Bone marrow smear: 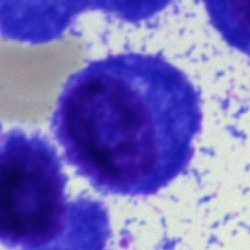
Q: What is the morphological classification of this cell?
A: This is a plasmacyte.